Bone marrow smear · 40× objective, oil immersion:
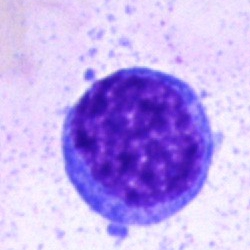Q: Identify the cell.
A: This is a blast.